Bone marrow smear. Cell of interest centered in the field.
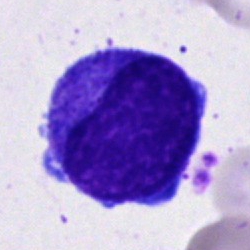
Cell at the center identified as a promyelocyte.